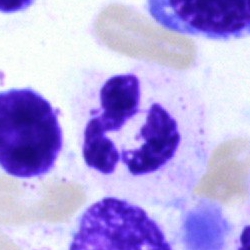 Cell — neutrophil (segmented).